Cropped around one cell · bone marrow smear — 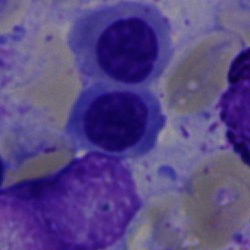
Morphology → nucleated red cell.